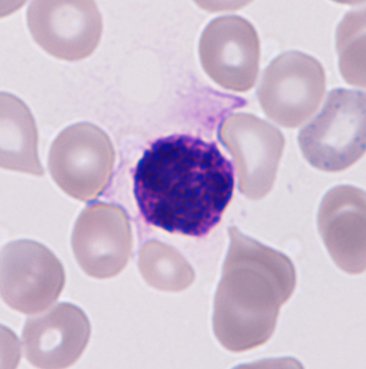Cell at the center identified as a basophil.